250×250 px. Cell of interest centered in the field. Bone marrow smear:
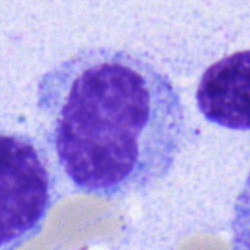 The cell shown is a metamyelocyte.